May Grünwald-Giemsa stain. Peripheral blood smear. 360×363: 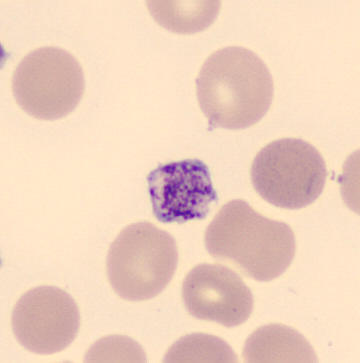A platelet.